Bone marrow smear.
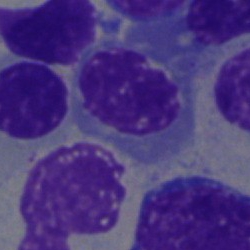Q: What is the morphological classification of this cell?
A: This is a nucleated red cell.